Bone marrow aspirate smear: 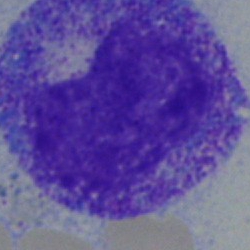
Morphological class: progranulocyte.